Bone marrow aspirate smear · May-Grünwald-Giemsa/Pappenheim stain — 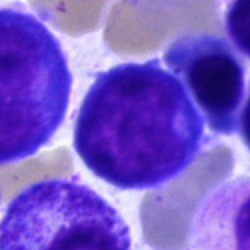 This is a lymphocyte.